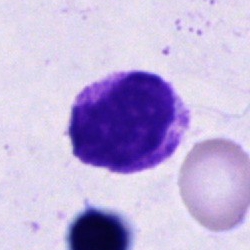Single-cell crop from a bone marrow smear: unidentifiable cell.